Bone marrow aspirate smear. Brightfield, 40× oil-immersion objective. 250×250 px — 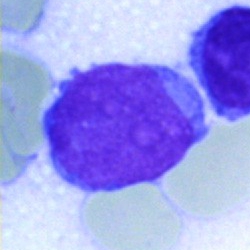{"cell_type": "blast"}